Bone marrow aspirate smear: 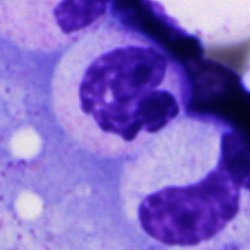 The cell type is polymorphonuclear neutrophil.